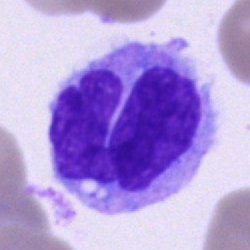

The cell shown is a monocyte.